Bone marrow aspirate smear. May-Grünwald-Giemsa/Pappenheim stain.
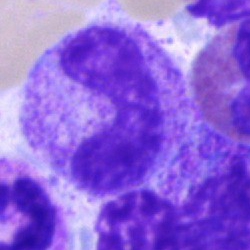Q: Which cell type is shown here?
A: Stab cell.